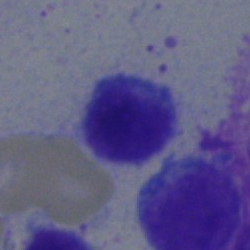

Impression — lymphocyte.